Bone marrow smear · May-Grünwald-Giemsa stain · image size 250×250:
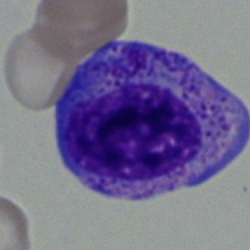 Q: What is the morphological classification of this cell?
A: It is a myelocyte.